Bone marrow aspirate smear: 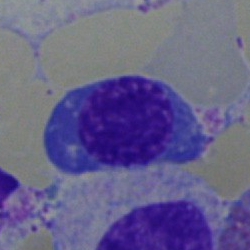 This is a nucleated red blood cell.